Bone marrow aspirate smear — 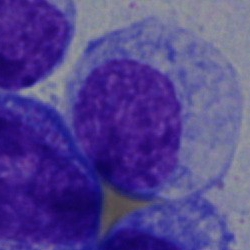
This is a myelocyte.